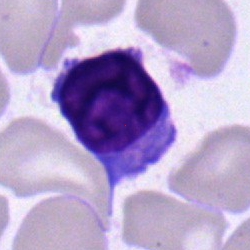
Classification = lymphocyte.